Bone marrow aspirate smear:
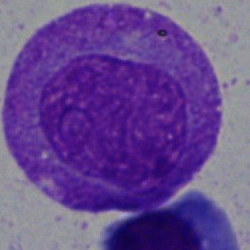Showing a blast.